Bone marrow aspirate smear · single-cell crop — 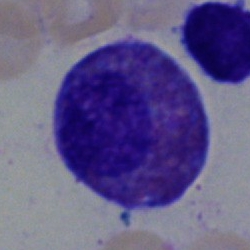
Showing an eosinophilic granulocyte.